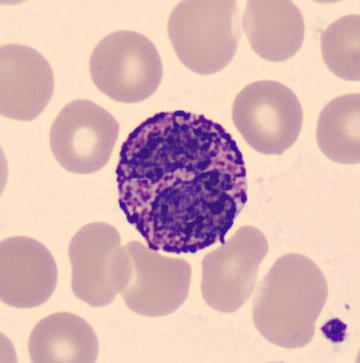

Peripheral blood film. Cell at the center identified as a basophil.